Bone marrow smear · 40× objective, oil immersion — 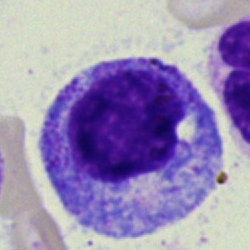 Impression — myelocyte.